Single-cell crop · bone marrow smear
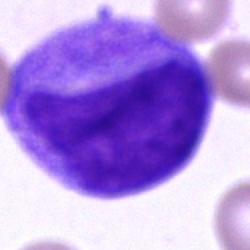Showing a progranulocyte.